Bone marrow aspirate smear.
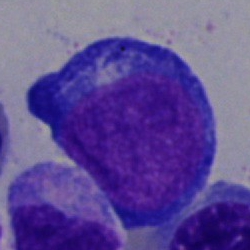Specimen: bone marrow smear.
Cell: proerythroblast.
Lineage: erythroid.